Bone marrow smear: 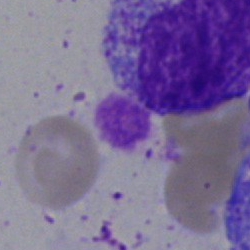

Specimen: bone marrow smear.
Morphological class: unidentifiable cell.